Bone marrow aspirate smear
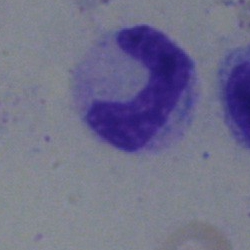
Polymorphonuclear neutrophil.